Bone marrow aspirate smear.
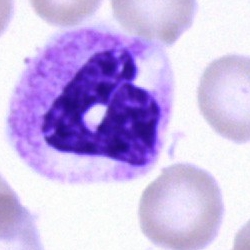 Q: What is shown here?
A: This is a segmented neutrophil.